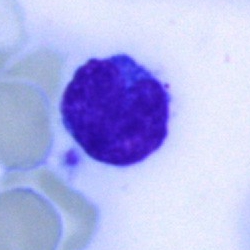

Specimen: bone marrow smear.
Morphological class: lymphocyte.
Lineage: lymphoid.